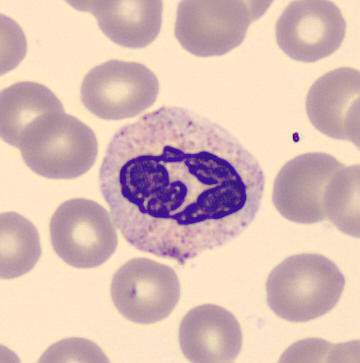Morphology consistent with a neutrophil (segmented).

MGG stain. Image size 360×363. Peripheral blood film.